Bone marrow aspirate smear — 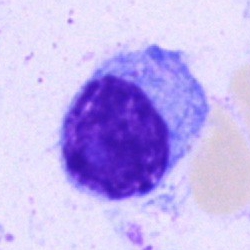
Morphological class = lymphocyte.